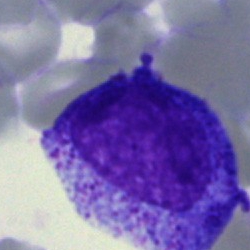 Promyelocyte.